Bone marrow smear: 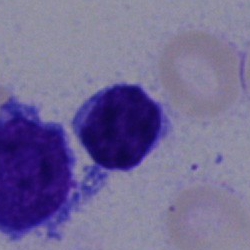
Showing a lymphocyte.